Bone marrow aspirate smear.
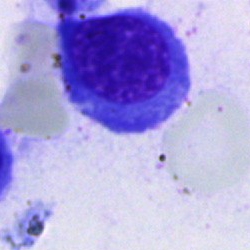

Morphology — normoblast.